Bone marrow aspirate smear · brightfield microscopy, 40× oil immersion:
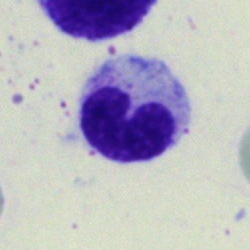
Specimen: bone marrow aspirate smear.
Cell type: neutrophil (band).